400×400. Peripheral blood smear:
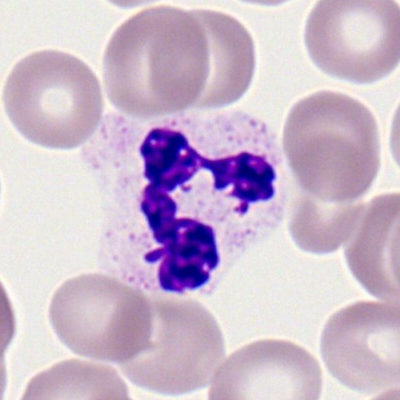

Morphological class = polymorphonuclear neutrophil.